MGG-stained; brightfield microscopy, 40× oil immersion; bone marrow aspirate smear: 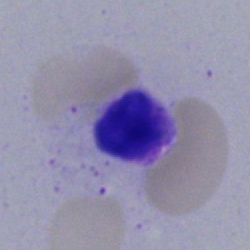
Q: What is shown here?
A: An artefact.